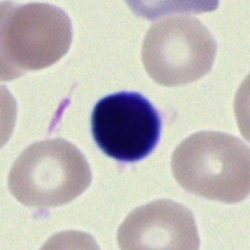

Q: Which cell type is shown here?
A: Lymphocyte.